Bone marrow smear. Image size 250×250. Cell of interest centered in the field
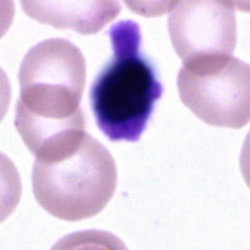 Showing an artifact.